Bone marrow aspirate smear: 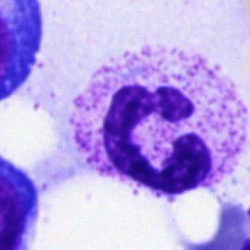Segmented neutrophil.